MGG-stained; bone marrow aspirate smear; 250×250 — 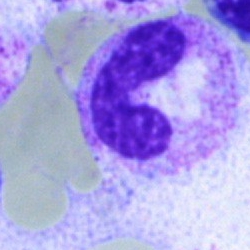Stab cell.